Bone marrow smear
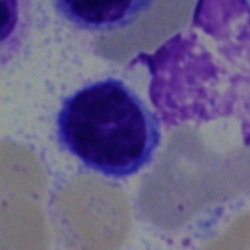
Specimen: bone marrow smear.
Cell: lymphocyte.
Lineage: lymphoid.